Bone marrow smear: 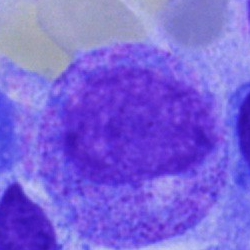 Myelocyte.